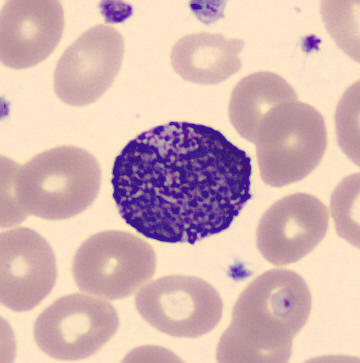{"cell_type": "basophil", "lineage": "myeloid"} Preparation: Cell of interest centered in the field. Peripheral blood smear. CellaVision DM96 digital cell image.